Bone marrow smear — 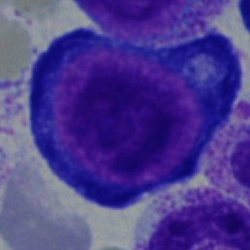 Morphology consistent with a proerythroblast.